Bone marrow aspirate smear · image size 250×250 · cropped around one cell — 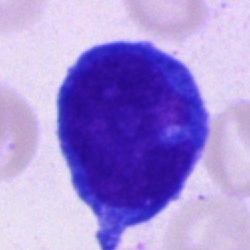
Cell: unidentifiable cell.